Bone marrow aspirate smear. 250×250 px. Cropped around one cell: 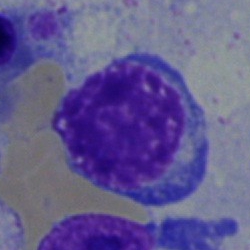This is a nucleated red cell.